Bone marrow smear; cell of interest centered in the field
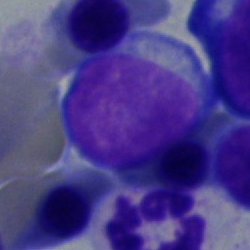
Blast.